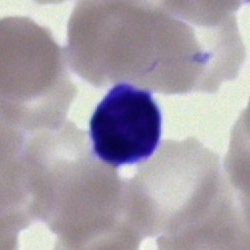 Bone marrow aspirate smear, cell at the center — lymphocyte.